Bone marrow smear.
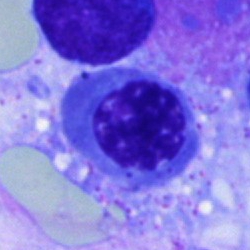 Cell type = nucleated red blood cell.